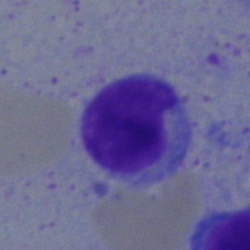

This is a lymphocyte.